Bone marrow aspirate smear: 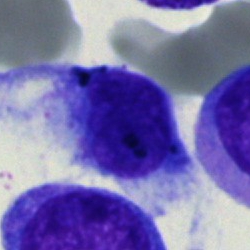Q: What is shown here?
A: This is an unidentifiable cell.